Bone marrow smear
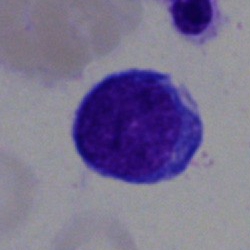 Morphology — lymphocyte.